Bone marrow smear. Pappenheim-stained. Single-cell crop: 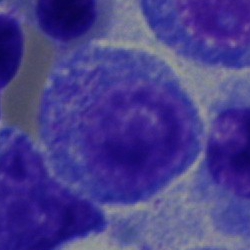

Specimen: bone marrow aspirate smear.
Cell type: nucleated red cell.
Lineage: erythroid.